Bone marrow smear — 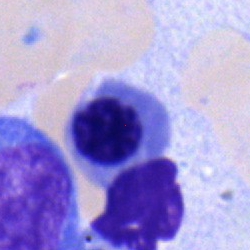Q: What cell is this?
A: An erythroblast.